Romanowsky-type stain. Image size 400×400. Peripheral blood film: 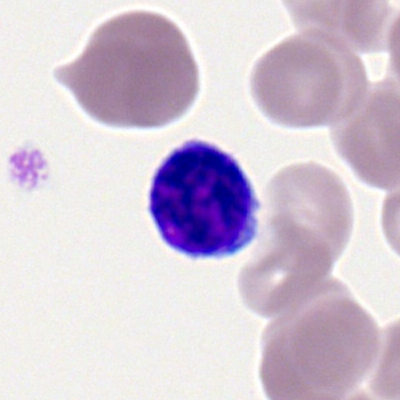

A typical lymphocyte.